Bone marrow smear
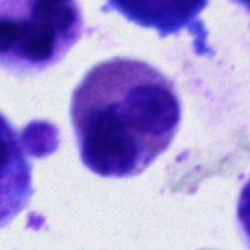Specimen: bone marrow smear.
Cell type: eosinophil.
Lineage: myeloid.